Bone marrow smear — 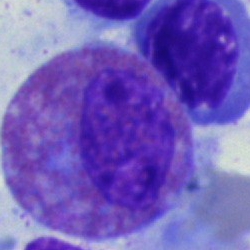This is an eosinophil.